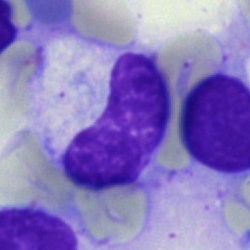

A band neutrophil.